Brightfield microscopy, 40× oil immersion · bone marrow smear
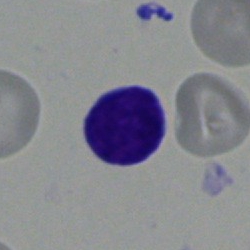
Morphology consistent with a lymphocyte.